Peripheral blood smear · Romanowsky-stained: 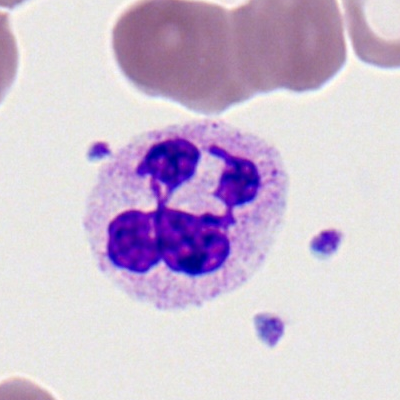This is a polymorphonuclear neutrophil.